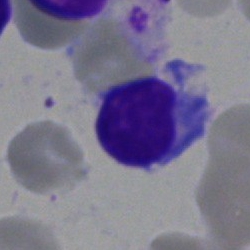

Cell — lymphocyte.